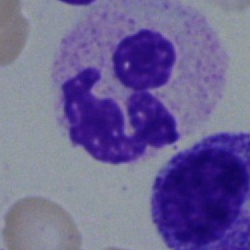
Specimen: bone marrow smear.
Cell type: neutrophil (segmented).